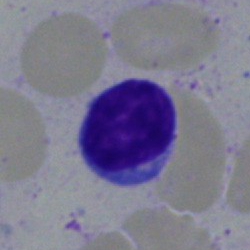 Bone marrow aspirate smear, cell at the center — lymphocyte.